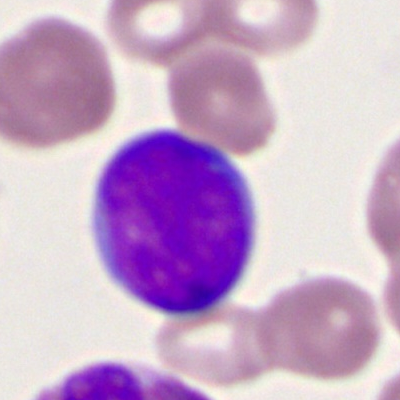Peripheral blood film, cell at the center — myeloblast.